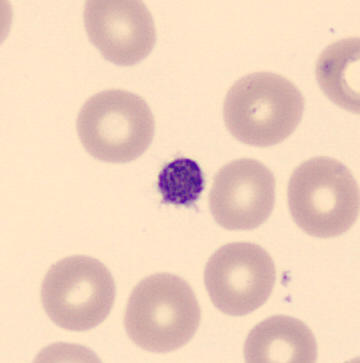 Classification = thrombocyte. Image: Peripheral blood film.